Bone marrow smear — 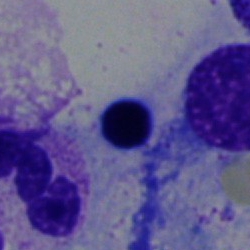 Cell type = nucleated red cell.